Bone marrow aspirate smear · 250 by 250 pixels: 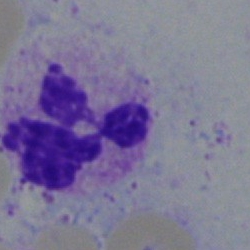Segmented neutrophil.